Bone marrow aspirate smear
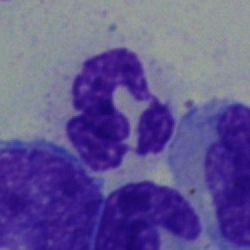
This is a segmented neutrophil.